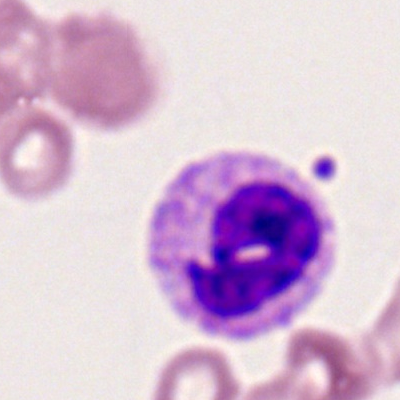Q: Identify the cell.
A: This is a polymorphonuclear neutrophil.